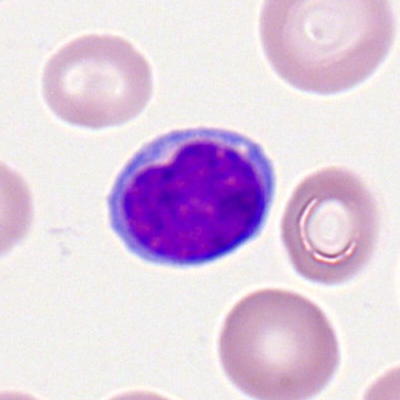

Classification — lymphocyte.